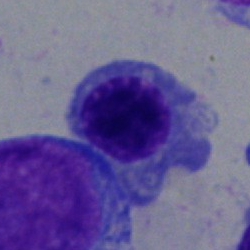 Q: What type of cell is this?
A: A normoblast.